Bone marrow aspirate smear. 250×250 px: 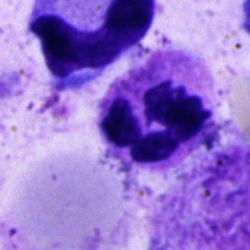 Q: What type of cell is this?
A: Segmented neutrophil.